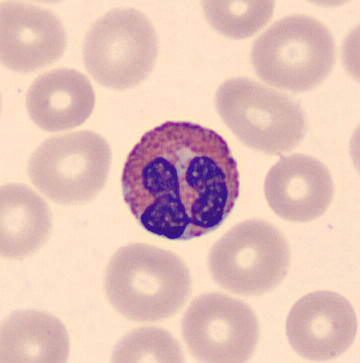

{"cell_type": "eosinophil", "lineage": "myeloid"} Peripheral blood film; CellaVision DM96; cropped around one cell.